Bone marrow smear · brightfield microscopy, 40× oil immersion
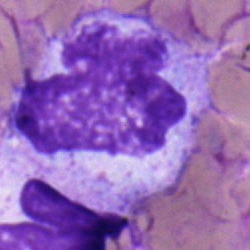Morphology → monocyte.